250×250 px · bone marrow smear:
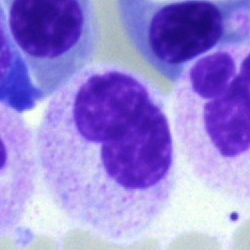 Specimen: bone marrow smear.
Morphological class: band neutrophil.
Lineage: myeloid.